Bone marrow aspirate smear. Cropped around one cell — 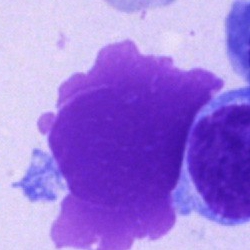 An artefact.